Bone marrow aspirate smear: 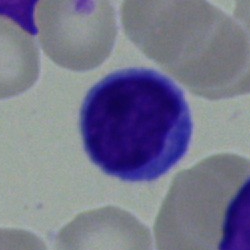Morphological class: lymphocyte.